Pappenheim-stained · single-cell crop · bone marrow aspirate smear.
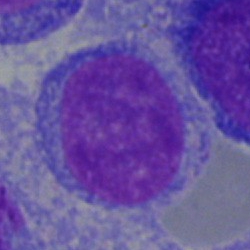

The cell type is blast cell.